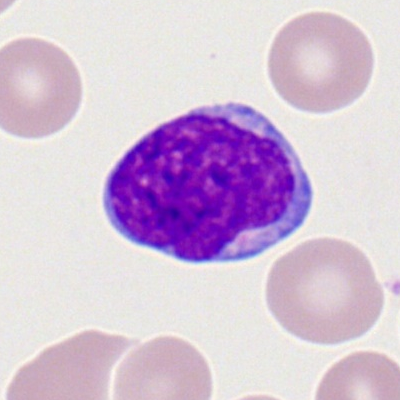 Cell type = myeloid blast.